Peripheral blood smear. Romanowsky-type stain. Field centered on one cell.
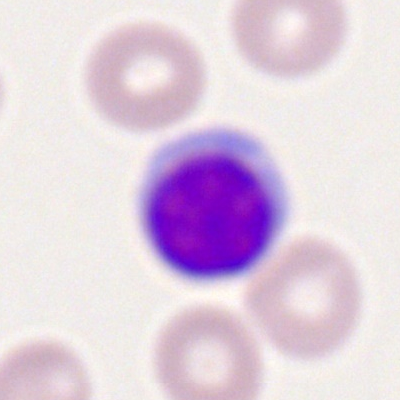Morphology → typical lymphocyte.